Bone marrow aspirate smear: 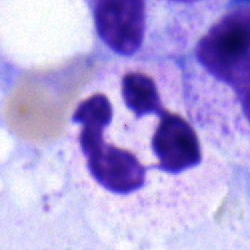
Specimen: bone marrow smear.
Morphological class: lymphocyte.